Bone marrow smear
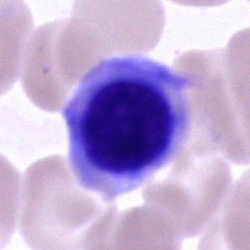Cell type = normoblast.